Bone marrow smear: 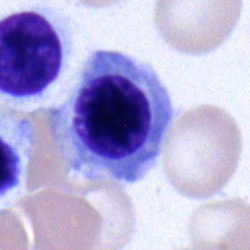 Impression — nucleated red cell.